Bone marrow aspirate smear — 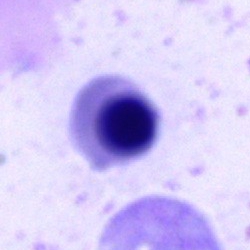{"cell_type": "nucleated red cell"}